Bone marrow aspirate smear:
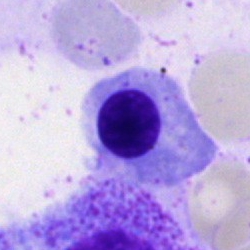 Cell: erythroblast.